250×250 px; bone marrow smear: 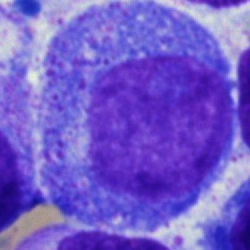
Cell type: promyelocyte.